Pappenheim-stained · bone marrow smear — 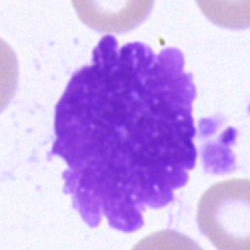
Cell = artefact.